Pappenheim-stained · bone marrow smear · image size 250×250
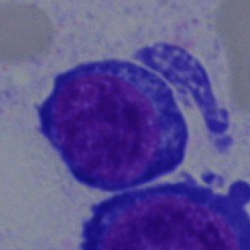Cell type: proerythroblast.